40× objective, oil immersion · bone marrow aspirate smear:
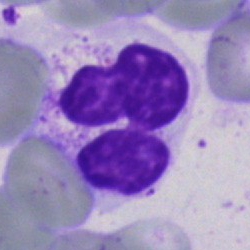Showing an artifact.